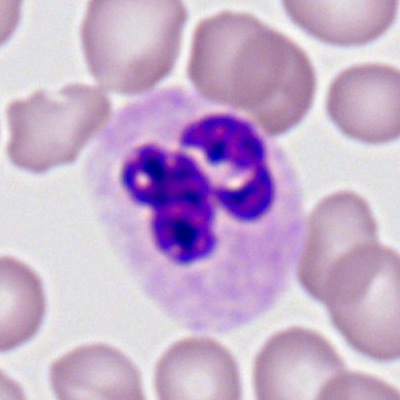
A polymorphonuclear neutrophil.